Bone marrow smear
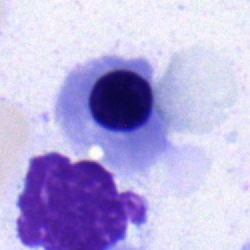

{"cell_type": "normoblast", "lineage": "erythroid"}